Bone marrow smear.
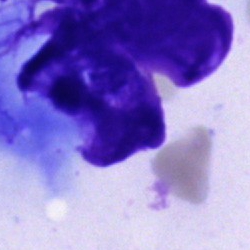

Specimen: bone marrow aspirate smear.
Cell type: artefact.